Bone marrow aspirate smear: 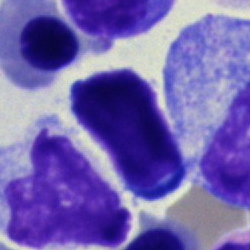Q: Which cell type is shown here?
A: Lymphocyte.